Bone marrow aspirate smear. Brightfield, 40× oil-immersion objective:
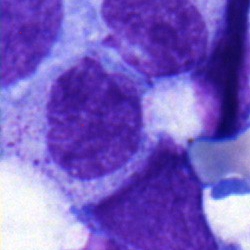 Morphological class — myelocyte.